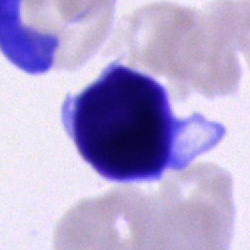

Impression — artefact.